Bone marrow smear · May-Grünwald-Giemsa stain · cropped around one cell
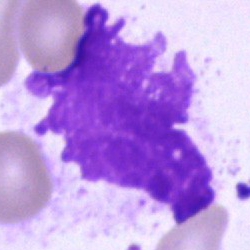

{"cell_type": "artifact"}